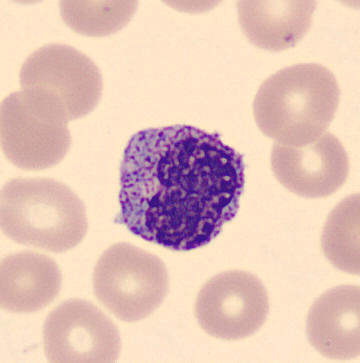Specimen: peripheral blood smear.
Classification: myelocyte.
Lineage: myeloid.